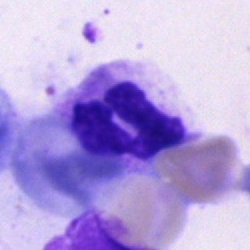Neutrophil (segmented).